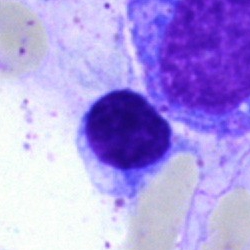
Impression → lymphocyte.